Romanowsky-stained; peripheral blood film — 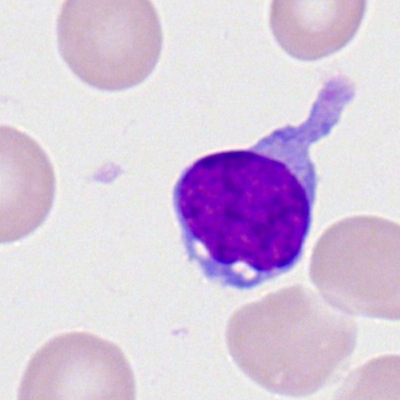

Classification: lymphocyte.